Bone marrow aspirate smear.
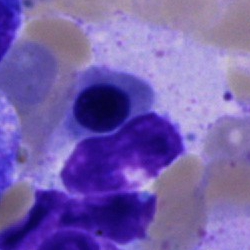Q: What type of cell is this?
A: It is a normoblast.